May-Grünwald-Giemsa stain; 250×250 px; bone marrow smear: 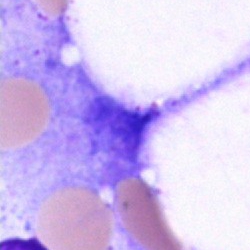

Q: What is shown here?
A: It is an artefact.